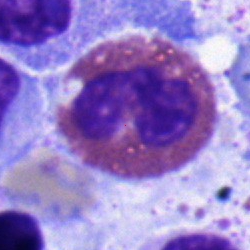

Q: Which cell type is shown here?
A: An eosinophil.